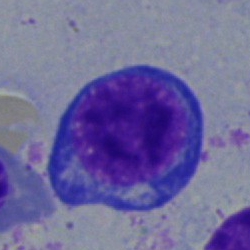Cell at the center identified as a proerythroblast.